Peripheral blood film: 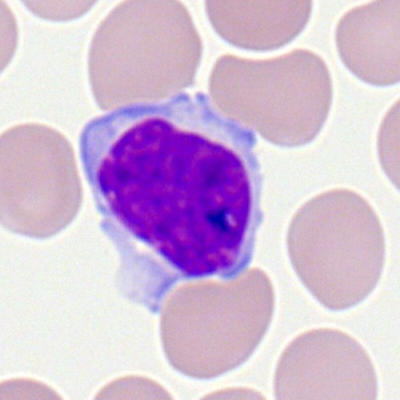Cell: lymphocyte.